Peripheral blood smear; Romanowsky stain:
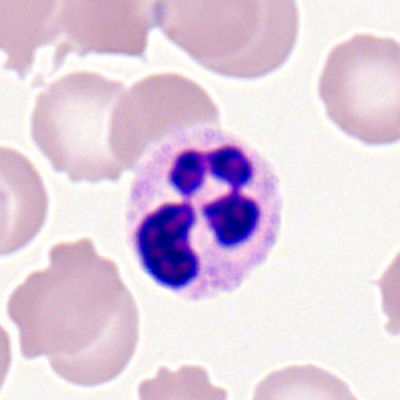 Cell — segmented neutrophil.